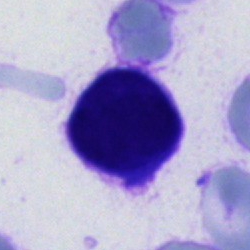
Q: What is shown here?
A: An unidentifiable cell.